Field centered on one cell · bone marrow smear · image size 250×250:
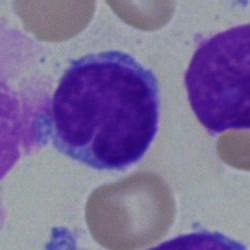
Impression → lymphocyte.